400×400 · peripheral blood film:
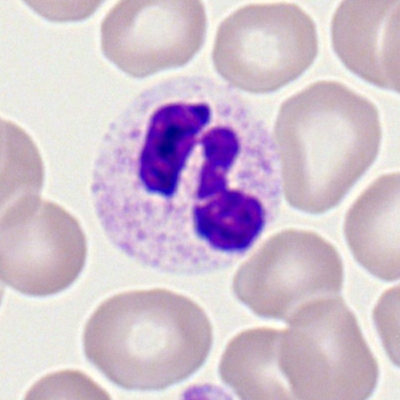

Q: What cell is this?
A: Neutrophil (segmented).